Field centered on one cell · bone marrow aspirate smear.
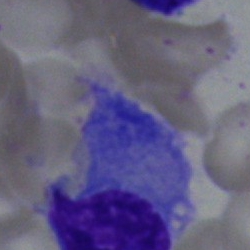Cell = plasma cell.